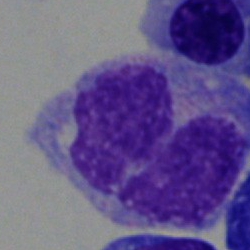 Q: Identify the cell.
A: This is a monocyte.